Brightfield, 40× oil-immersion objective · May-Grünwald-Giemsa/Pappenheim stain · bone marrow smear — 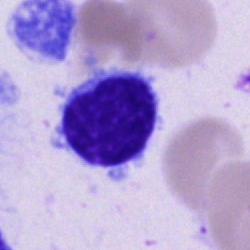Specimen: bone marrow aspirate smear.
Cell: lymphocyte.